Bone marrow smear
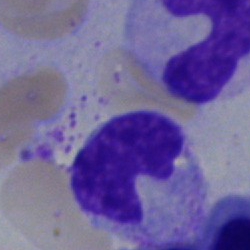

Specimen: bone marrow aspirate smear.
Cell: band neutrophil.
Lineage: myeloid.